Bone marrow aspirate smear.
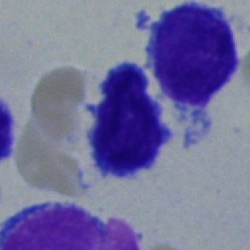A lymphocyte.